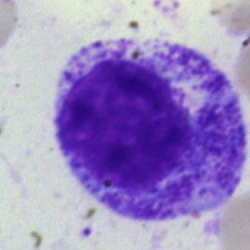Bone marrow aspirate smear, cell at the center — myelocyte.